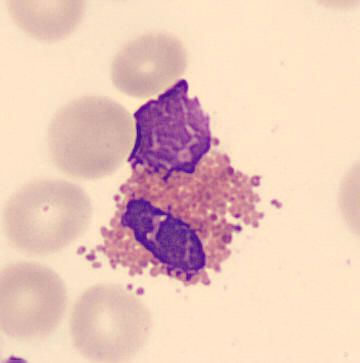
Identified as an eosinophilic granulocyte.